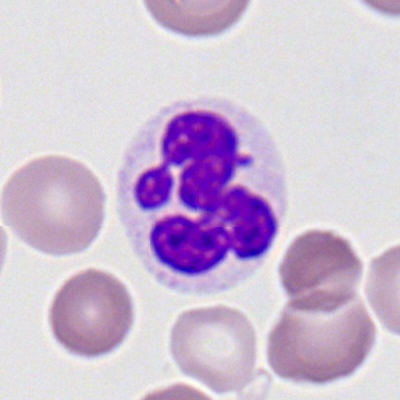

This is a segmented neutrophil.